Bone marrow aspirate smear: 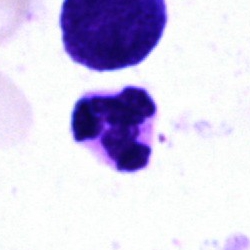 Q: Identify the cell.
A: A neutrophil (segmented).